Peripheral blood film: 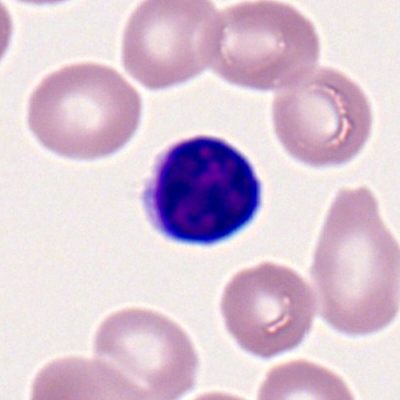

Specimen: peripheral blood smear.
Cell type: typical lymphocyte.
Lineage: lymphoid.